Bone marrow aspirate smear — 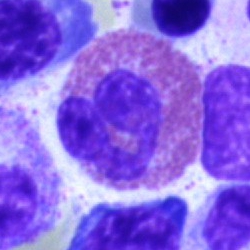
Morphology → eosinophilic granulocyte.